Bone marrow aspirate smear. 40× oil immersion: 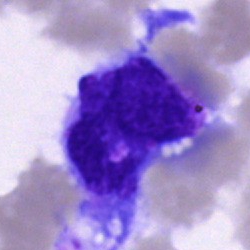 Q: Which cell type is shown here?
A: Blast cell.